Peripheral blood film: 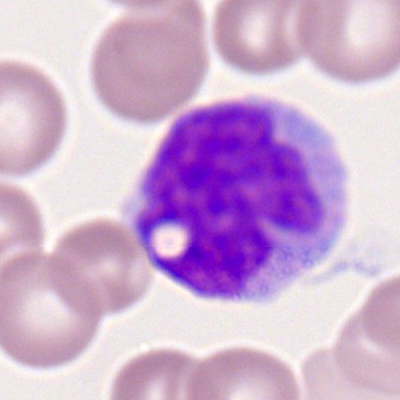 Specimen: peripheral blood smear.
Cell: monocyte.